Peripheral blood smear.
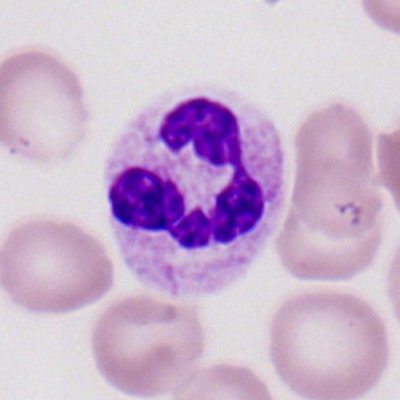 A neutrophil (segmented).